Pappenheim-stained; 250×250; bone marrow smear.
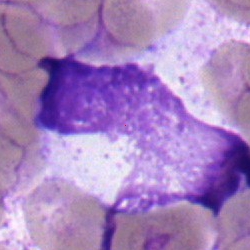

Q: Identify the cell.
A: Neutrophil (band).